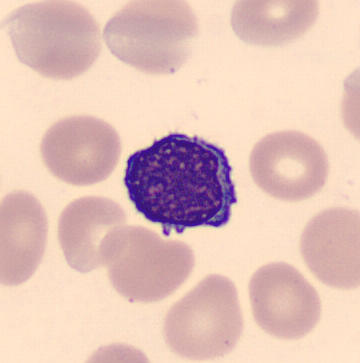 Peripheral blood film.
Cell at the center identified as a lymphocyte.